Bone marrow aspirate smear.
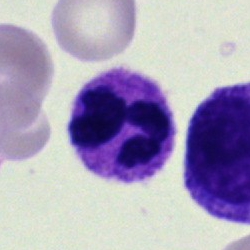 Showing a neutrophil (segmented).